Bone marrow smear
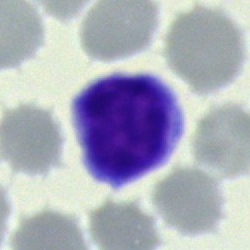 Q: Which cell type is shown here?
A: A lymphocyte.